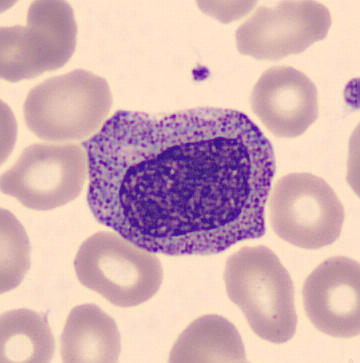Cell at the center identified as a promyelocyte.
Preparation: MGG stain. 360 by 363 pixels. Peripheral blood film.